40× oil immersion; bone marrow smear; cell of interest centered in the field — 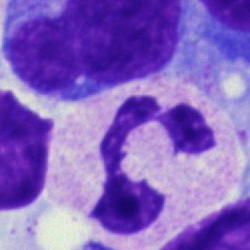Morphology → neutrophil (segmented).